Single-cell crop; May-Grünwald-Giemsa/Pappenheim stain; bone marrow aspirate smear.
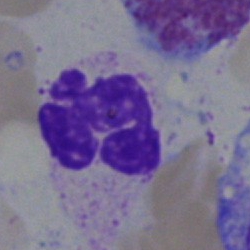The classification is neutrophil (segmented).